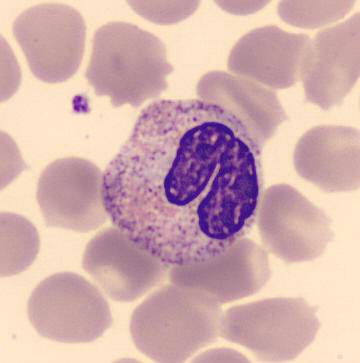
Morphology — band neutrophil.